Bone marrow smear
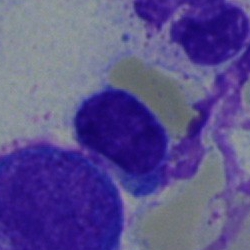
A lymphocyte.